Brightfield, 40× oil-immersion objective. Bone marrow aspirate smear — 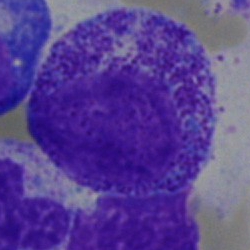

Q: Identify the cell.
A: Myelocyte.